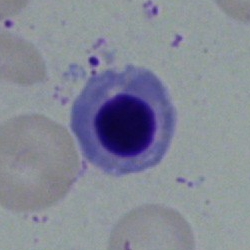 Cell — normoblast.